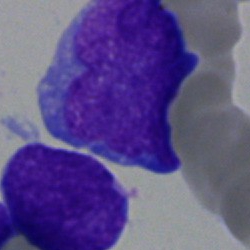
Classification — blast.